Bone marrow smear: 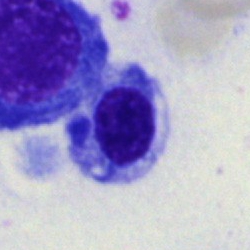 Cell type: erythroblast.